Bone marrow smear
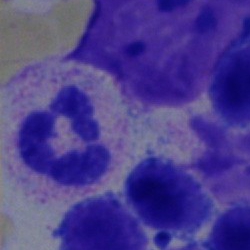

Q: Which cell type is shown here?
A: Polymorphonuclear neutrophil.